Bone marrow aspirate smear — 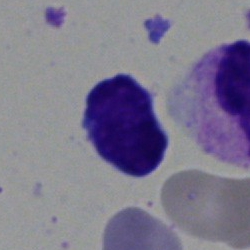Morphological class: lymphocyte.